Bone marrow smear.
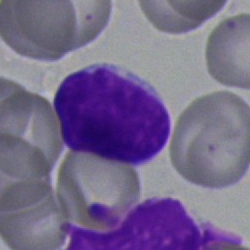 Showing a lymphocyte.